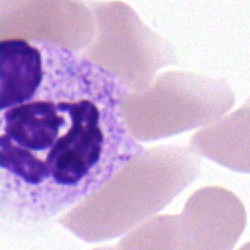Morphology → band-form neutrophil.